Bone marrow aspirate smear.
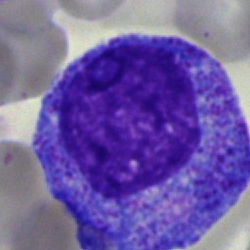 Q: What type of cell is this?
A: A progranulocyte.